Bone marrow aspirate smear; MGG-stained: 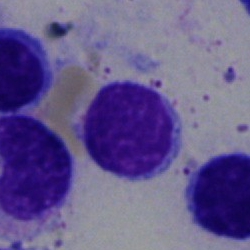
{"cell_type": "lymphocyte", "lineage": "lymphoid"}